Image size 360×363. MGG-stained. Peripheral blood film.
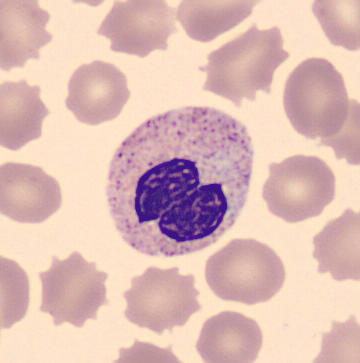

Cell = neutrophil (segmented).